Bone marrow aspirate smear · MGG-stained · cropped around one cell:
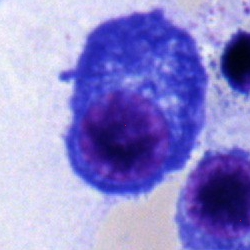
Q: What is the morphological classification of this cell?
A: It is a plasma cell.